250 by 250 pixels; bone marrow smear
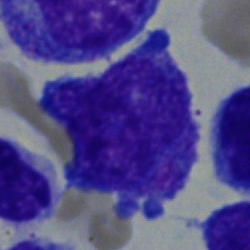Cell type — blast.